Bone marrow aspirate smear
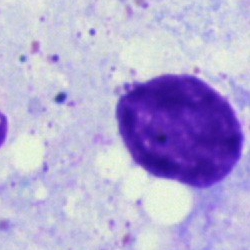 Q: What is shown here?
A: Artifact.